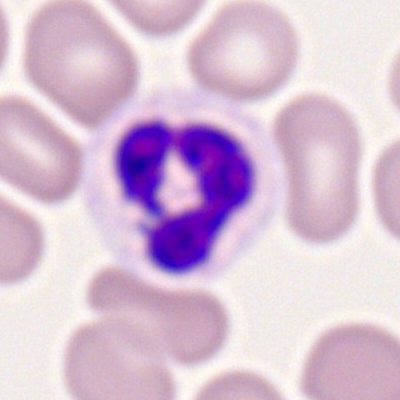This is a neutrophil (segmented).